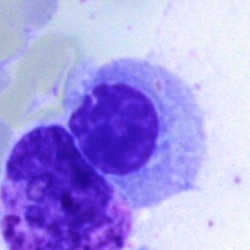

Cell at the center identified as an erythroblast.